Bone marrow smear
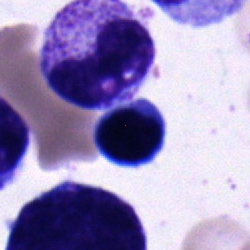

Showing a lymphocyte.